Field centered on one cell; bone marrow smear.
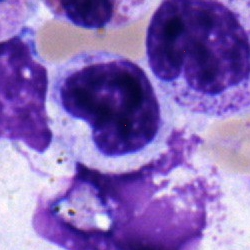

The morphological class is metamyelocyte.